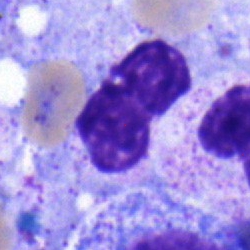

Specimen: bone marrow aspirate smear.
Classification: metamyelocyte.